250×250 px; bone marrow smear: 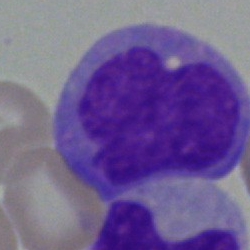 Impression → monocyte.